Bone marrow smear: 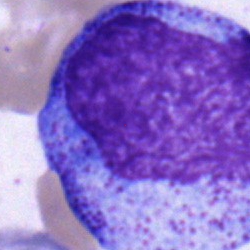Cell type: promyelocyte.